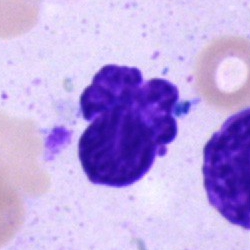

Bone marrow aspirate smear, cell at the center — artifact.